Bone marrow aspirate smear:
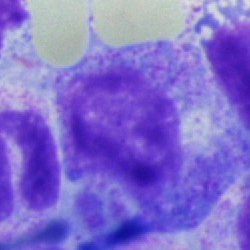
Cell: promyelocyte.